Bone marrow smear.
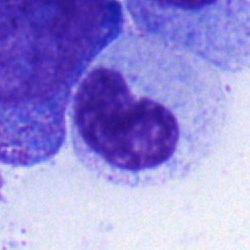
Specimen: bone marrow smear.
Classification: metamyelocyte.